Bone marrow aspirate smear. May-Grünwald-Giemsa/Pappenheim stain. Field centered on one cell — 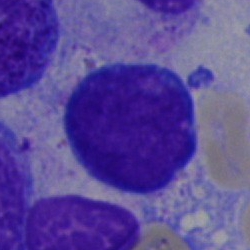
This is a lymphocyte.